Bone marrow aspirate smear: 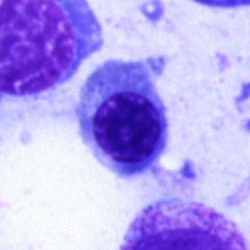
Q: What type of cell is this?
A: Nucleated red blood cell.